Bone marrow aspirate smear · image size 250×250 — 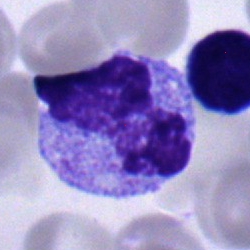
Morphology consistent with a metamyelocyte.